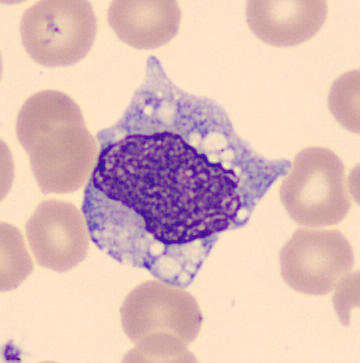 The cell shown is a monocyte.
Acquisition: Single-cell crop · May Grünwald-Giemsa stain · peripheral blood smear.